Bone marrow smear · brightfield microscopy, 40× oil immersion · Pappenheim-stained
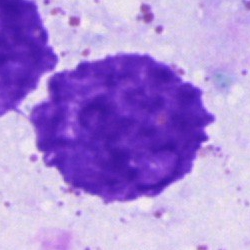 Morphology consistent with an artefact.